Bone marrow aspirate smear
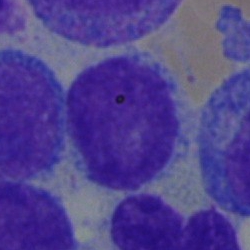 The classification is blast cell.